Bone marrow smear. 40× objective, oil immersion. MGG-stained.
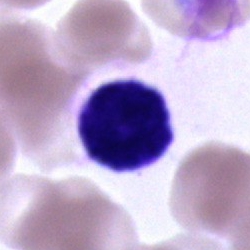

Classification — unidentifiable cell.